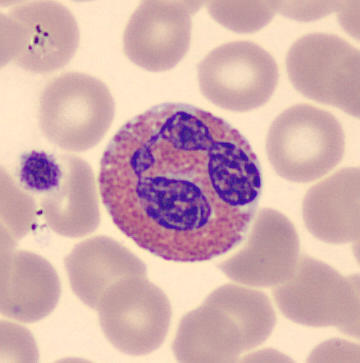

The cell type is eosinophil. Image: Peripheral blood smear.